Bone marrow aspirate smear; MGG-stained
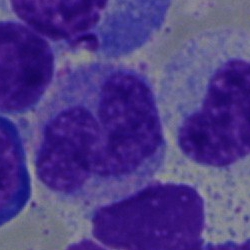 Morphology consistent with a monocyte.